Bone marrow aspirate smear — 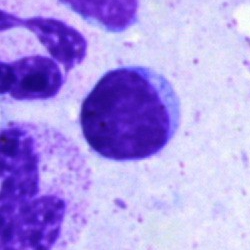 Q: What type of cell is this?
A: A lymphocyte.